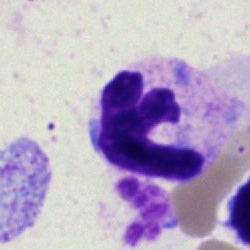

Morphological class: polymorphonuclear neutrophil.